Peripheral blood smear:
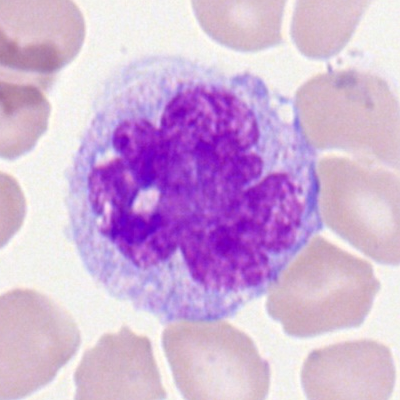 Q: Which cell type is shown here?
A: This is a monocyte.